250×250; bone marrow smear; 40× oil immersion.
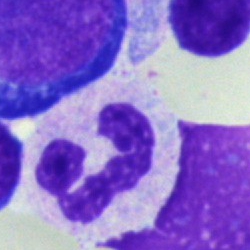 Classification — segmented neutrophil.